Cell of interest centered in the field; bone marrow smear.
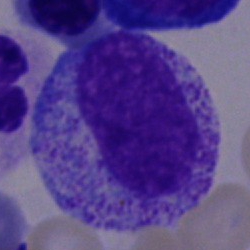 Q: What is the morphological classification of this cell?
A: Myelocyte.